Bone marrow aspirate smear
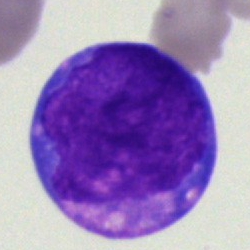

Classification = blast cell.